250×250 px. Bone marrow aspirate smear
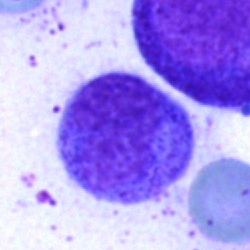

Specimen: bone marrow aspirate smear.
Classification: unidentifiable cell.